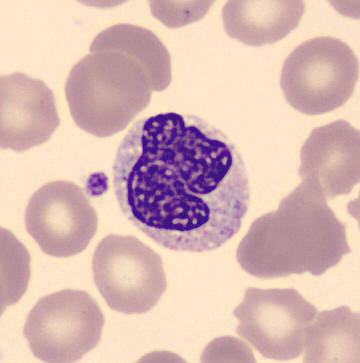

Morphology → metamyelocyte. Peripheral blood film.